Image size 250×250. Bone marrow smear.
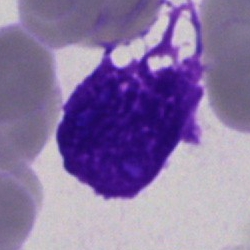Specimen: bone marrow aspirate smear.
Classification: artefact.